Bone marrow smear — 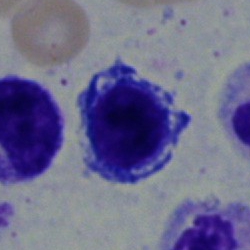A normoblast.